Bone marrow aspirate smear · May-Grünwald-Giemsa stain: 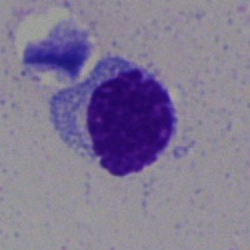Impression → lymphocyte.